Bone marrow aspirate smear: 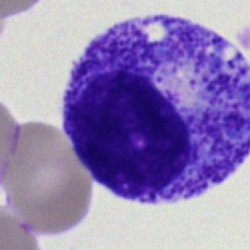 The cell shown is a promyelocyte.